40× objective, oil immersion · bone marrow aspirate smear · field centered on one cell: 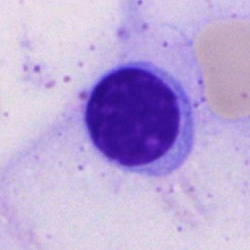 Q: What is shown here?
A: A lymphocyte.